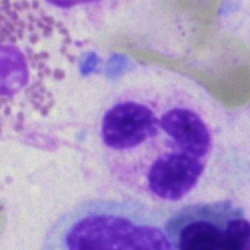Morphology → segmented neutrophil.